Bone marrow smear:
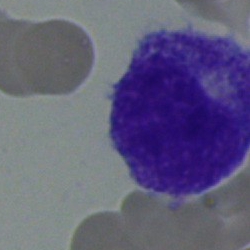
Specimen: bone marrow smear.
Classification: myelocyte.